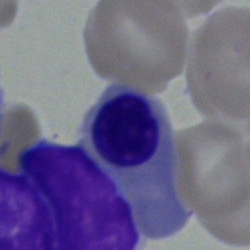
Morphology — nucleated red cell.